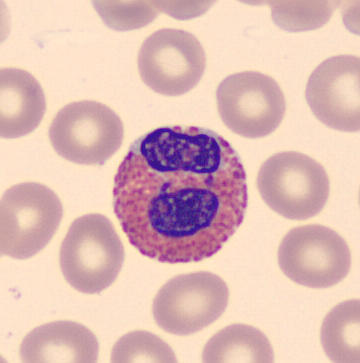 Specimen: peripheral blood film.
Morphological class: eosinophilic granulocyte.
Lineage: myeloid.
Image: Automated cell imaging (CellaVision DM96).